Bone marrow aspirate smear: 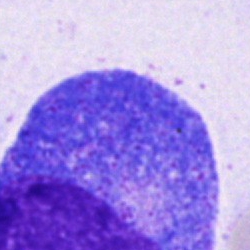 Showing a progranulocyte.